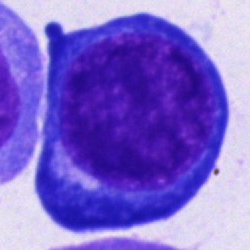

Specimen: bone marrow smear.
Morphological class: proerythroblast.